Bone marrow smear:
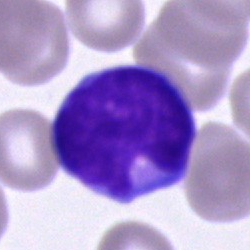

Showing a lymphocyte.